Pappenheim-stained. Bone marrow smear. Cell of interest centered in the field: 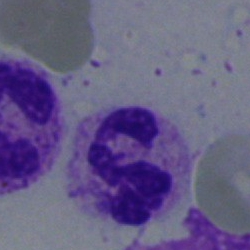

Classification = polymorphonuclear neutrophil.